MGG-stained. Bone marrow aspirate smear — 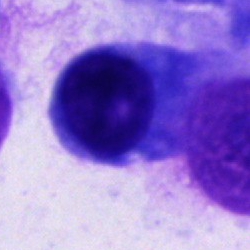 An other cell.